Bone marrow smear:
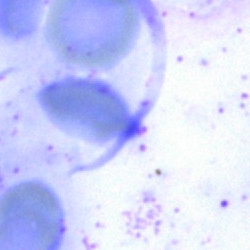 Cell type: artifact.